Bone marrow smear:
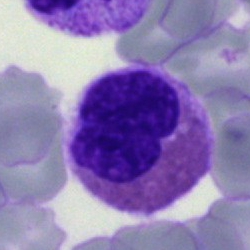

Specimen: bone marrow smear.
Cell: eosinophil.